Bone marrow smear. 40× objective, oil immersion
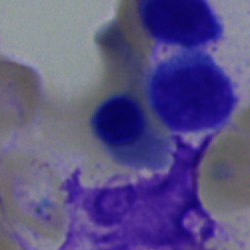Nucleated red blood cell.